Bone marrow aspirate smear · brightfield microscopy, 40× oil immersion.
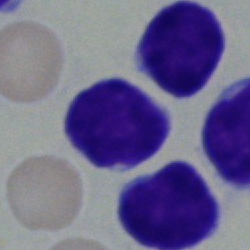
Q: What type of cell is this?
A: This is a lymphocyte.